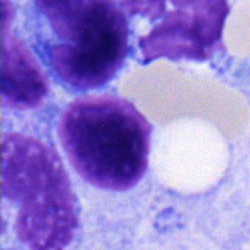Morphology — lymphocyte.